Bone marrow smear — 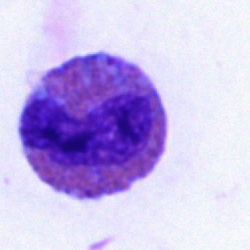
An eosinophilic granulocyte.